Bone marrow smear. Brightfield, 40× oil-immersion objective: 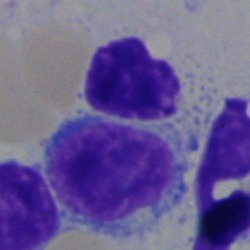
{"cell_type": "lymphocyte", "lineage": "lymphoid"}